Bone marrow aspirate smear: 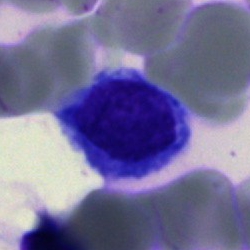 Q: What type of cell is this?
A: Lymphocyte.